Bone marrow aspirate smear · MGG-stained · brightfield microscopy, 40× oil immersion: 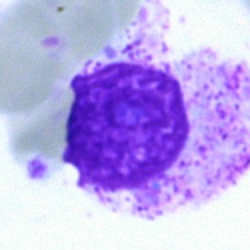

Q: What is shown here?
A: An artifact.